Brightfield, 40× oil-immersion objective. May-Grünwald-Giemsa stain. Bone marrow aspirate smear:
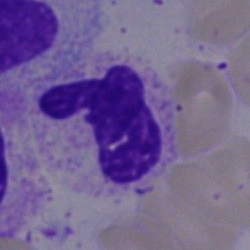

Showing a neutrophil (segmented).